250 by 250 pixels. Bone marrow aspirate smear.
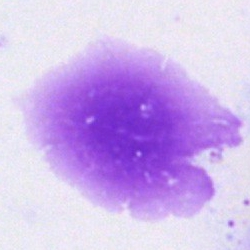
Q: What is shown here?
A: It is an artefact.